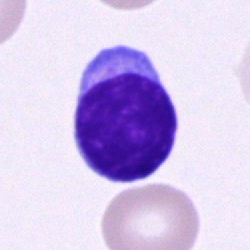 Specimen: bone marrow smear.
Classification: lymphocyte.
Lineage: lymphoid.